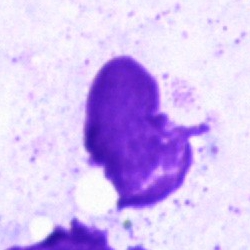
Q: What is shown here?
A: It is an artefact.